Bone marrow aspirate smear.
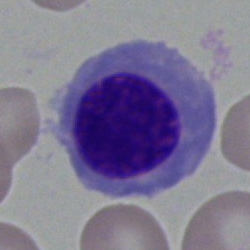The morphological class is nucleated red cell.